Peripheral blood smear
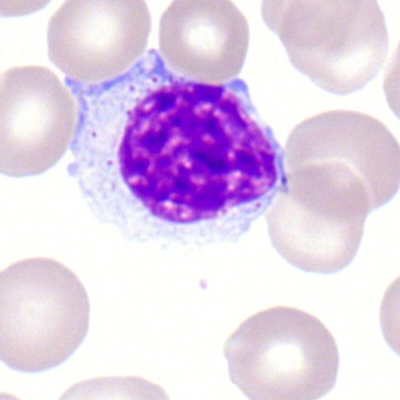The cell shown is a typical lymphocyte.